Brightfield, 40× oil-immersion objective · bone marrow smear: 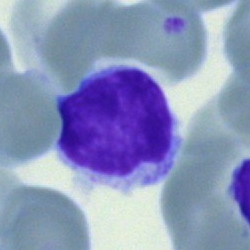
Q: What is shown here?
A: Lymphocyte.